Bone marrow smear · Pappenheim-stained · 250×250 px: 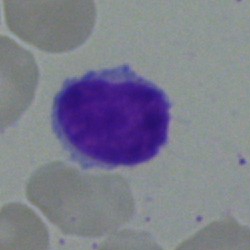
This is a lymphocyte.